Bone marrow aspirate smear — 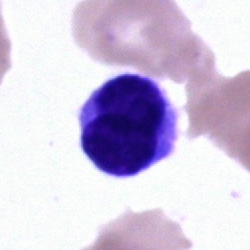The cell shown is a lymphocyte.